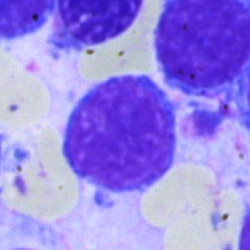
The morphological class is lymphocyte.